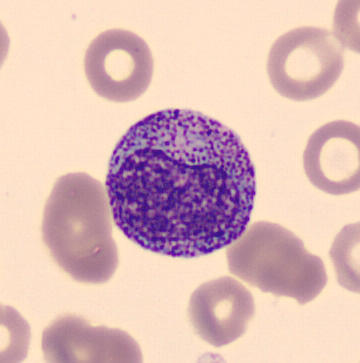
Classification = metamyelocyte.